Bone marrow smear.
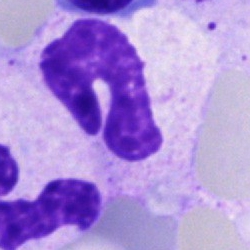
Impression → band neutrophil.